Bone marrow smear:
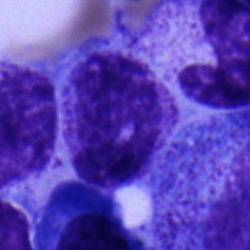 The cell shown is a myelocyte.